Bone marrow smear
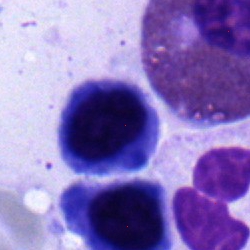Morphology — nucleated red cell.